Bone marrow aspirate smear
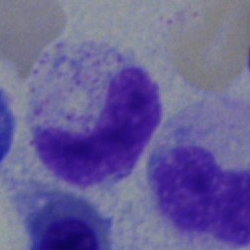 Q: What type of cell is this?
A: This is a stab cell.